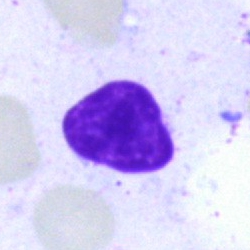

Q: What is shown here?
A: It is an artefact.